Bone marrow smear · brightfield, 40× oil-immersion objective · cell of interest centered in the field: 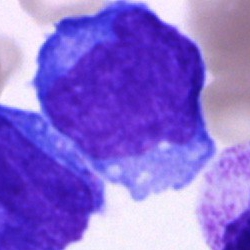The morphological class is blast.